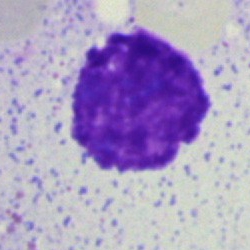 Morphological class — artefact.